Bone marrow aspirate smear · cell of interest centered in the field · May-Grünwald-Giemsa stain.
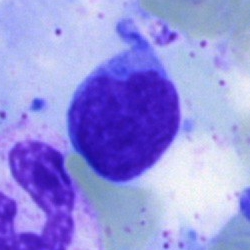Morphology consistent with a lymphocyte.